40× oil immersion; cell of interest centered in the field; bone marrow aspirate smear — 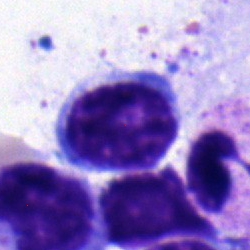
Cell at the center identified as a lymphocyte.